Bone marrow aspirate smear — 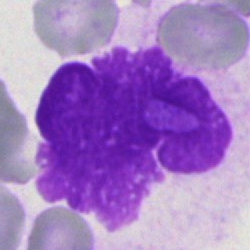

{"cell_type": "artifact"}